Bone marrow smear.
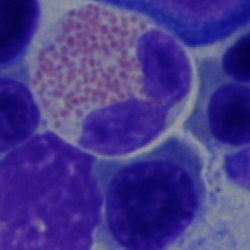Cell at the center identified as an eosinophilic granulocyte.